Bone marrow aspirate smear
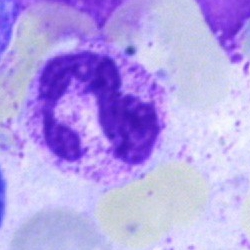
Q: What is shown here?
A: A neutrophil (segmented).